Bone marrow aspirate smear.
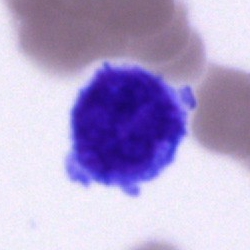
The cell shown is a blast.